Bone marrow aspirate smear:
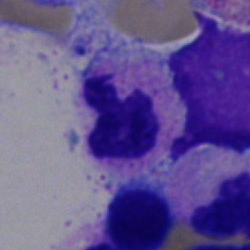Cell at the center identified as a polymorphonuclear neutrophil.